Bone marrow smear. May-Grünwald-Giemsa/Pappenheim stain — 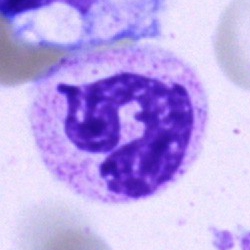
Morphology consistent with a polymorphonuclear neutrophil.